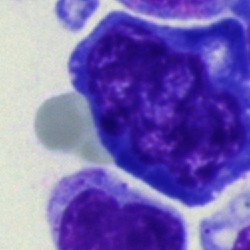 Cell at the center identified as a blast.